Pappenheim-stained; bone marrow smear: 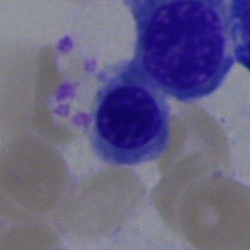 Cell type — nucleated red blood cell.